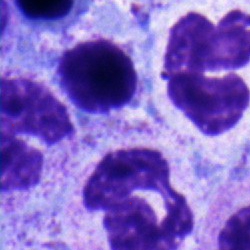Specimen: bone marrow aspirate smear.
Cell: band neutrophil.